Bone marrow aspirate smear
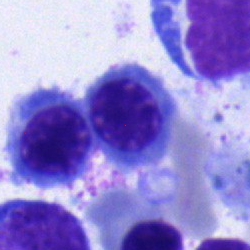 Specimen: bone marrow aspirate smear.
Classification: erythroblast.